Brightfield, 40× oil-immersion objective. May-Grünwald-Giemsa/Pappenheim stain. Bone marrow smear
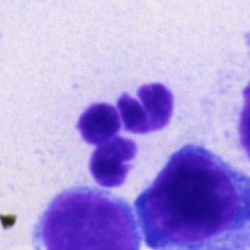 Cell: neutrophil (segmented).